Bone marrow aspirate smear:
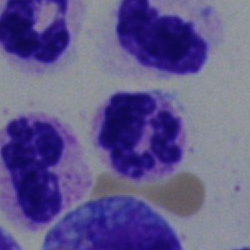
Cell type — neutrophil (segmented).